Cropped around one cell · MGG-stained · bone marrow smear.
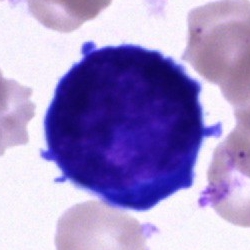 Specimen: bone marrow aspirate smear.
Morphological class: pronormoblast.
Lineage: erythroid.